May-Grünwald-Giemsa/Pappenheim stain. 250×250 px. Bone marrow smear: 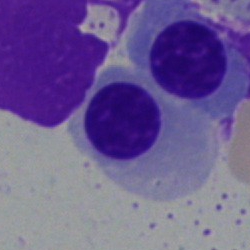Cell at the center identified as an erythroblast.